Bone marrow smear. 250×250: 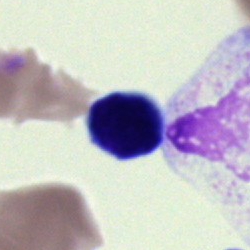Q: What type of cell is this?
A: It is an unidentifiable cell.